Bone marrow aspirate smear; cell of interest centered in the field; 250 by 250 pixels: 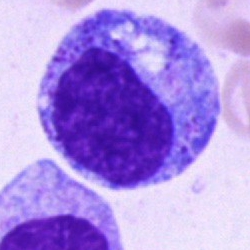

Morphology consistent with a progranulocyte.